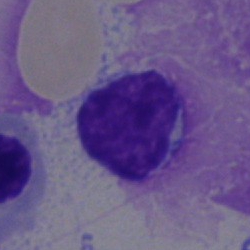 Morphology consistent with a lymphocyte.